May-Grünwald-Giemsa stain. Bone marrow smear.
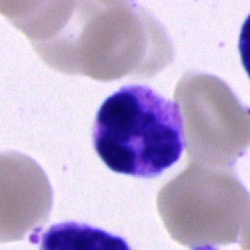
Specimen: bone marrow aspirate smear.
Morphological class: segmented neutrophil.